Cropped around one cell; bone marrow smear; 250×250 px: 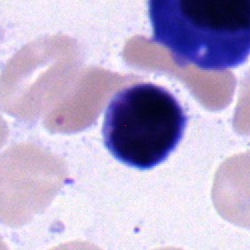 Q: Which cell type is shown here?
A: It is a lymphocyte.